Bone marrow smear
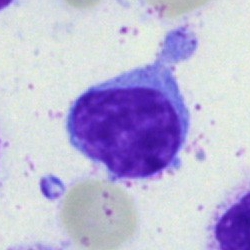
{"cell_type": "lymphocyte"}